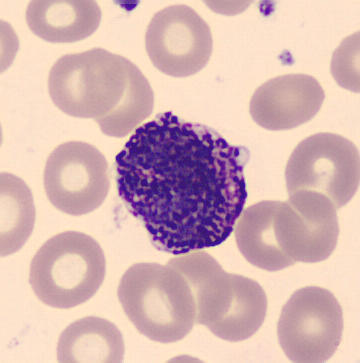
Specimen: peripheral blood smear.
Classification: basophil.